Bone marrow aspirate smear; 40× objective, oil immersion
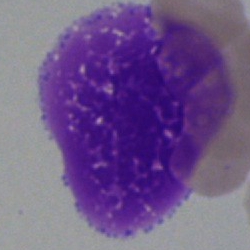Cell at the center identified as an artifact.